Peripheral blood smear — 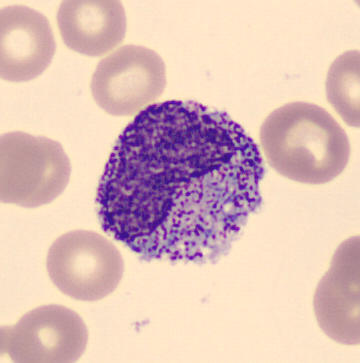

Specimen: peripheral blood film.
Cell type: metamyelocyte.
Lineage: myeloid.